Bone marrow smear — 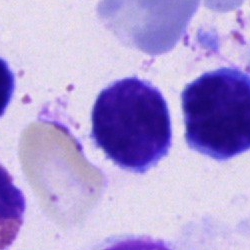The cell shown is a lymphocyte.